Single-cell crop; peripheral blood smear; 400×400 px:
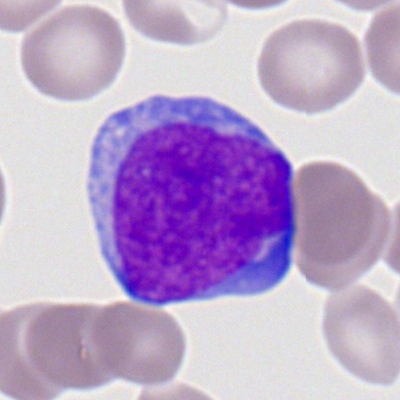Cell type = myeloblast.